Peripheral blood film — 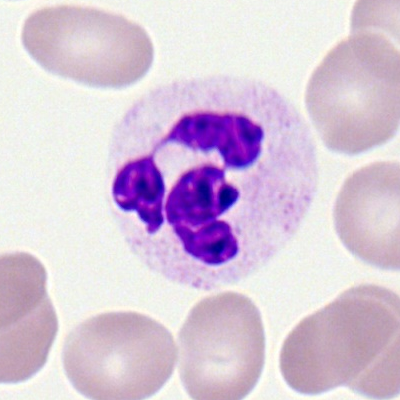
Morphology consistent with a polymorphonuclear neutrophil.